Bone marrow smear; image size 250×250; Pappenheim-stained:
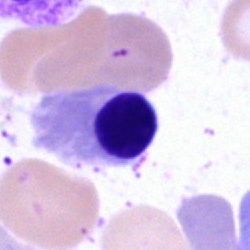
The cell shown is an erythroblast.